Bone marrow aspirate smear: 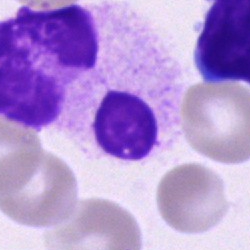 Morphological class — artefact.